Peripheral blood smear — 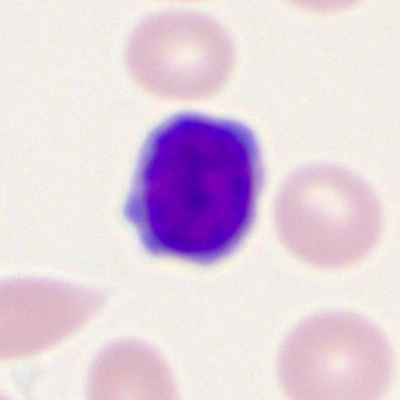 The classification is typical lymphocyte.